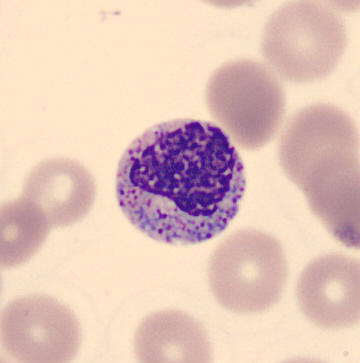Classification = metamyelocyte. CellaVision DM96 digital cell image. 360×363. Peripheral blood film.